Field centered on one cell. Bone marrow aspirate smear: 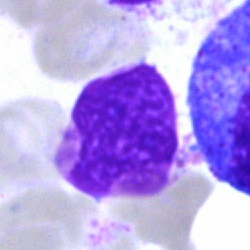

Q: What is shown here?
A: Artifact.